Image size 250×250; 40× objective, oil immersion; bone marrow smear:
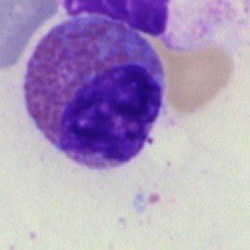
Eosinophil.